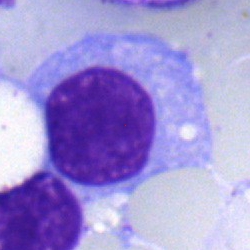 Q: What is shown here?
A: It is a plasmacyte.